May-Grünwald-Giemsa stain · bone marrow aspirate smear.
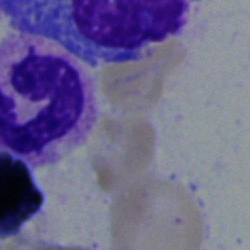
Q: What type of cell is this?
A: Neutrophil (band).